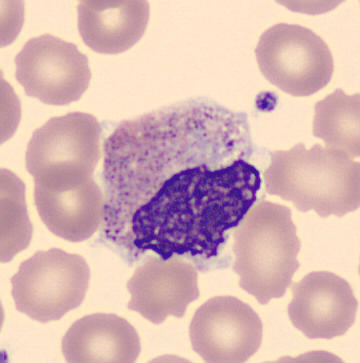 Morphology — metamyelocyte. Preparation: Peripheral blood film.